Bone marrow smear:
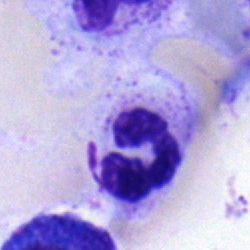
Cell type: segmented neutrophil.